Image size 250×250; 40× oil immersion; bone marrow aspirate smear: 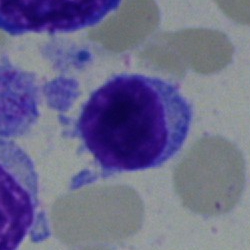

Classification = lymphocyte.